Bone marrow smear · single-cell crop · 40× oil immersion: 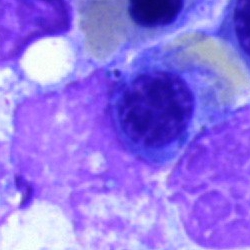 Specimen: bone marrow smear.
Classification: erythroblast.
Lineage: erythroid.